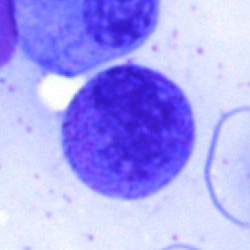 An unidentifiable cell.